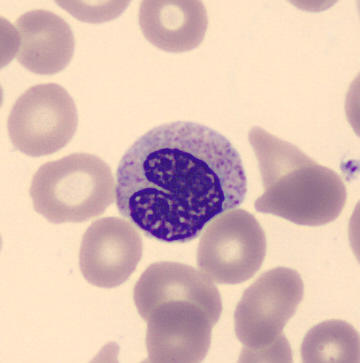

The cell is metamyelocyte. Preparation: Peripheral blood film.